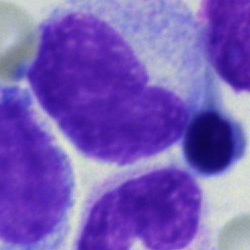 A monocyte on a bone marrow smear.